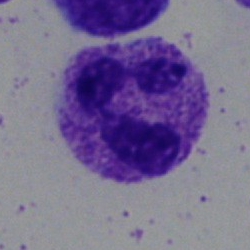Cell = polymorphonuclear neutrophil.